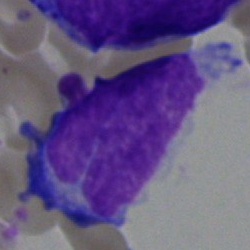 Bone marrow smear showing a blast.